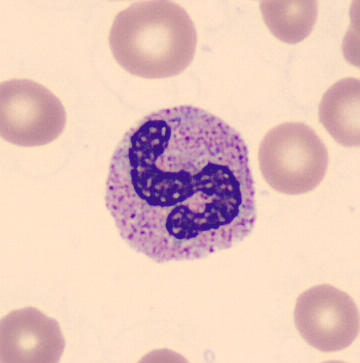Morphological class — band neutrophil.